Bone marrow smear
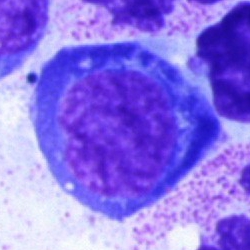
The classification is erythroblast.